Bone marrow smear · 250 by 250 pixels · 40× oil immersion:
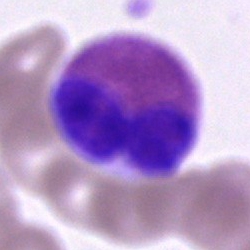
Q: What cell is this?
A: This is an eosinophil.